Pappenheim-stained · 40× oil immersion · bone marrow smear.
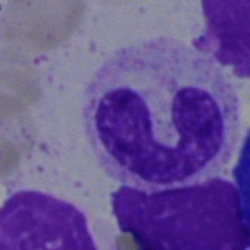

Q: Which cell type is shown here?
A: A stab cell.